Peripheral blood smear
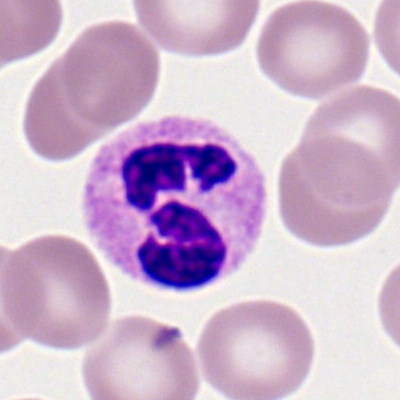
Morphological class = neutrophil (segmented).